Bone marrow aspirate smear — 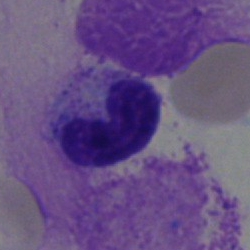A segmented neutrophil.